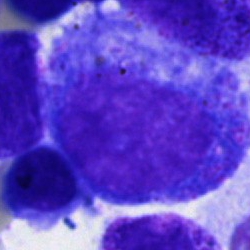
Morphology → progranulocyte.